Bone marrow smear — 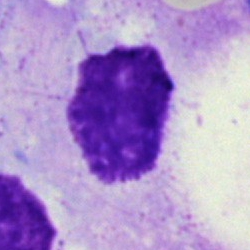 The cell shown is an artifact.